40× oil immersion; bone marrow aspirate smear: 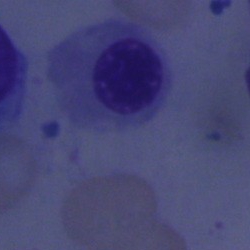 Morphological class: erythroblast.